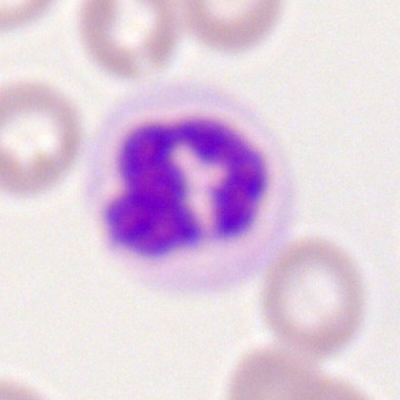This is a neutrophil (segmented).